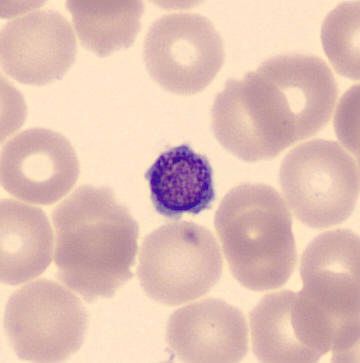

Q: What is this?
A: This is a thrombocyte. Peripheral blood film; CellaVision DM96.